Field centered on one cell · May-Grünwald-Giemsa stain · bone marrow aspirate smear.
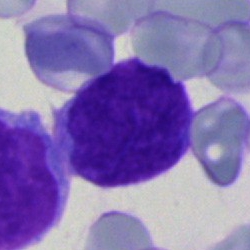 Q: What cell is this?
A: Blast.